Bone marrow aspirate smear; May-Grünwald-Giemsa/Pappenheim stain; 250×250
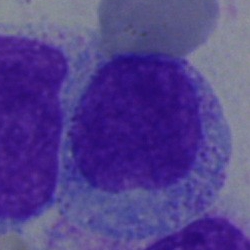 Cell at the center identified as a myelocyte.